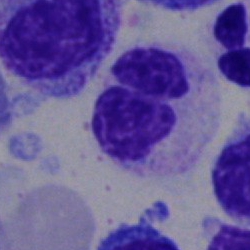Q: Which cell type is shown here?
A: A neutrophil (segmented).